Bone marrow smear
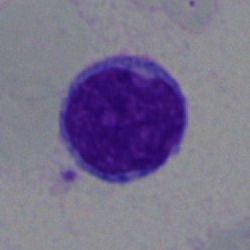

Q: What is the morphological classification of this cell?
A: It is a lymphocyte.